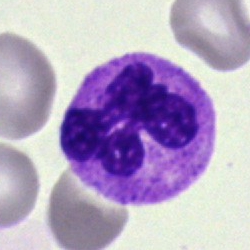The cell shown is a segmented neutrophil.